360×363 · peripheral blood film:
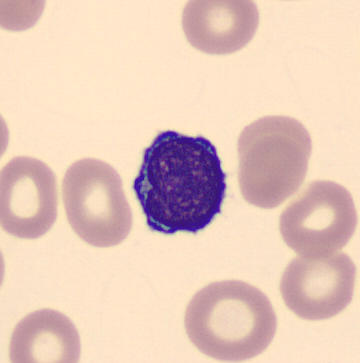 Morphology → lymphocyte.